Cropped around one cell; Pappenheim-stained; bone marrow smear:
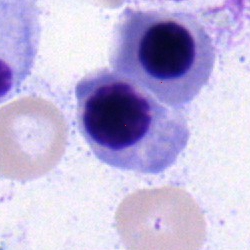This is a nucleated red cell.